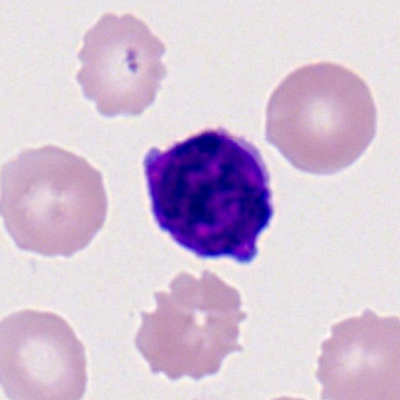
Lymphocyte.